250×250 px; bone marrow aspirate smear: 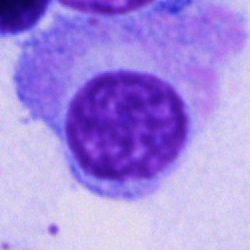

Morphology consistent with a plasma cell.